40× oil immersion. Bone marrow smear. MGG-stained
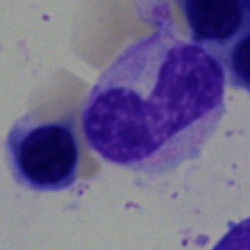

A band-form neutrophil.